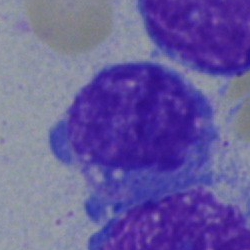
The cell type is blast.